Bone marrow smear; cell of interest centered in the field — 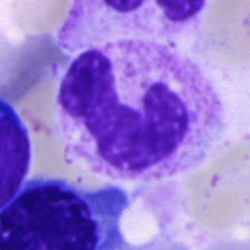Morphology consistent with a segmented neutrophil.